40× oil immersion · bone marrow aspirate smear — 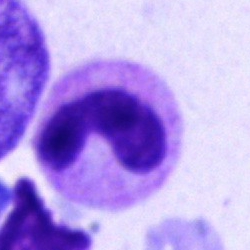

Cell at the center identified as a band-form neutrophil.